Bone marrow smear — 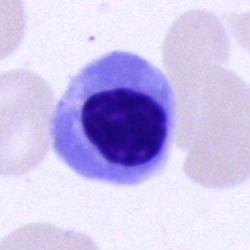
{"cell_type": "nucleated red cell", "lineage": "erythroid"}